Brightfield, 100× oil-immersion objective. Peripheral blood smear: 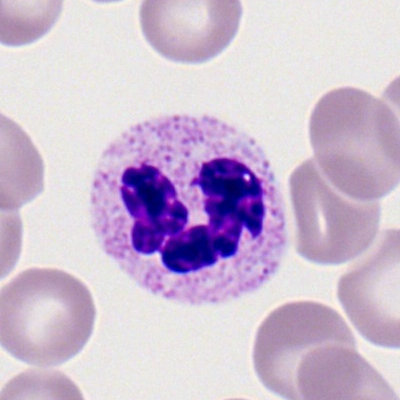 Segmented neutrophil.